Peripheral blood film:
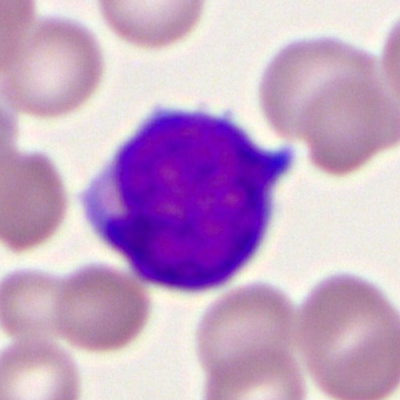Impression — myeloid blast.